40× oil immersion; bone marrow aspirate smear
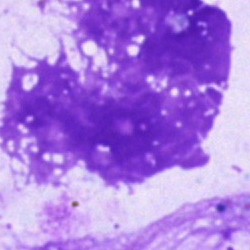
Morphology — artifact.